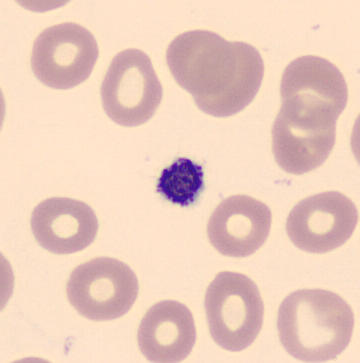
A thrombocyte.